250 by 250 pixels · bone marrow aspirate smear: 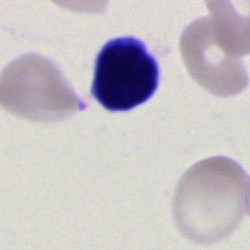Q: Which cell type is shown here?
A: This is a lymphocyte.